Bone marrow aspirate smear
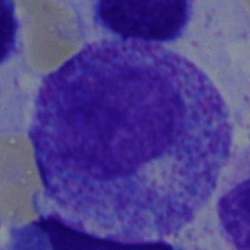

Q: Which cell type is shown here?
A: Myelocyte.